Bone marrow smear: 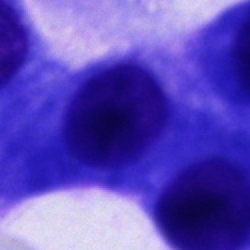Morphology consistent with an other cell.